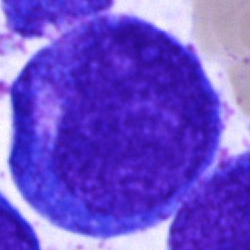

Q: Identify the cell.
A: A promyelocyte.